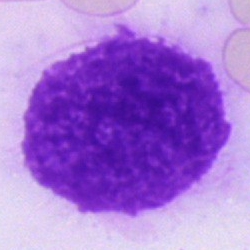

Q: What is shown here?
A: It is an artefact.